Bone marrow smear.
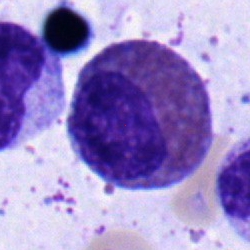
Cell type = eosinophilic granulocyte.